Single-cell crop. Bone marrow aspirate smear: 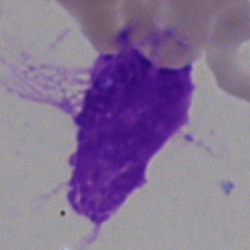 The morphological class is artifact.